Bone marrow aspirate smear. Image size 250×250. Pappenheim-stained:
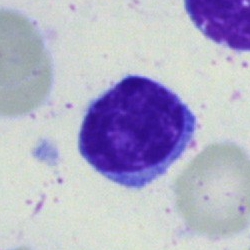Q: What is the morphological classification of this cell?
A: Lymphocyte.